Peripheral blood film.
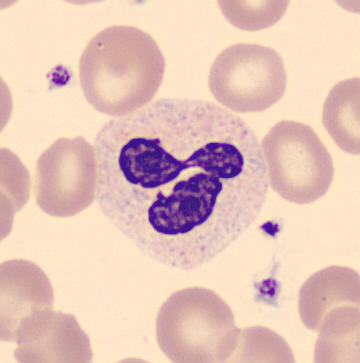

Classification = neutrophil (segmented).